Image size 250×250. Bone marrow aspirate smear
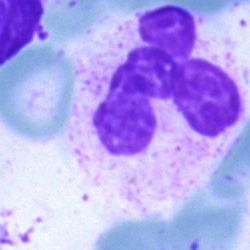 Morphology — neutrophil (segmented).